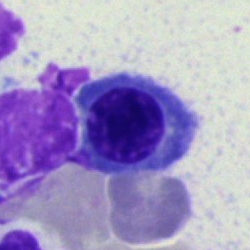
Cell type = erythroblast.